Bone marrow smear — 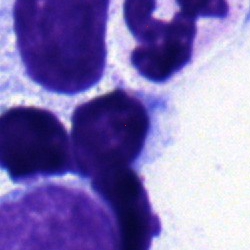 Morphology → lymphocyte.